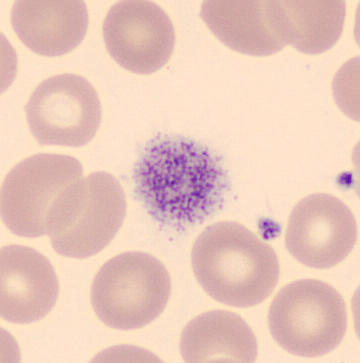

Showing a thrombocyte. Peripheral blood smear.